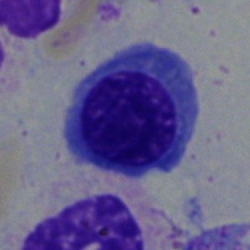
Showing a nucleated red blood cell.